Bone marrow aspirate smear; MGG-stained — 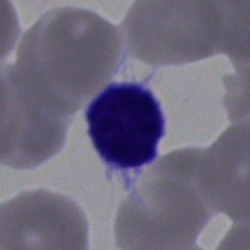 Impression → lymphocyte.